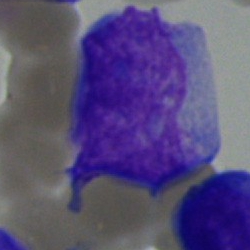

Blast cell.